Bone marrow aspirate smear. MGG-stained: 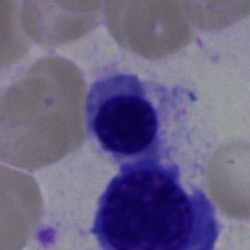The cell type is nucleated red blood cell.